Bone marrow smear:
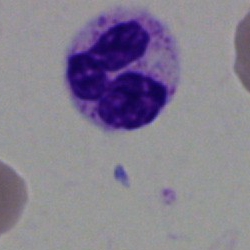This is a neutrophil (segmented).